Peripheral blood smear. Single-cell crop. MGG-stained.
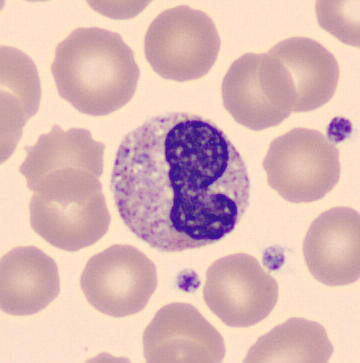
Morphology — band-form neutrophil.